Image size 250×250; bone marrow smear.
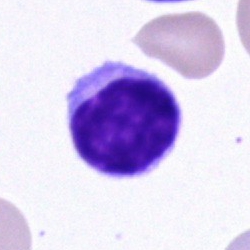Q: What cell is this?
A: Lymphocyte.